Bone marrow aspirate smear
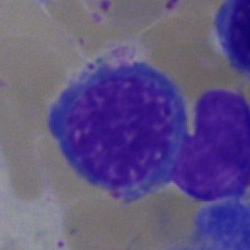This is a nucleated red cell.